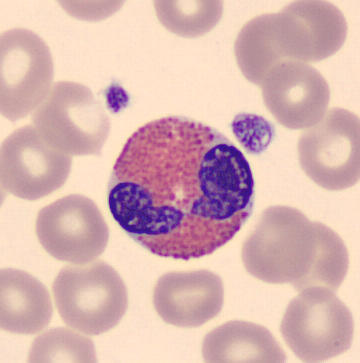

Peripheral blood film.
Cell at the center identified as an eosinophil.